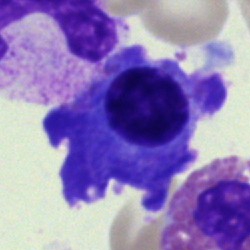
Morphology — plasma cell.